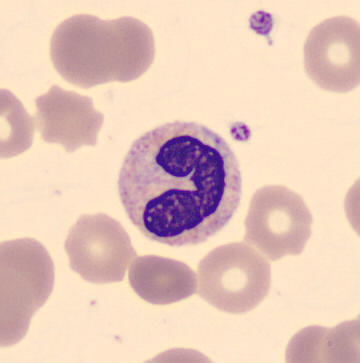
Single-cell crop. Specimen: peripheral blood film.
Morphological class: band-form neutrophil.
Lineage: myeloid.